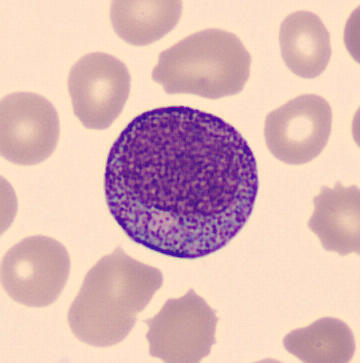Specimen: peripheral blood film.
Classification: promyelocyte.
Lineage: myeloid.